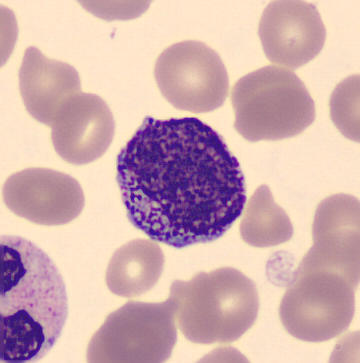
Specimen: peripheral blood film.
Morphological class: progranulocyte.
Lineage: myeloid.